Bone marrow smear:
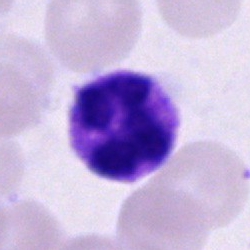

Q: What is the morphological classification of this cell?
A: This is a segmented neutrophil.